Bone marrow aspirate smear — 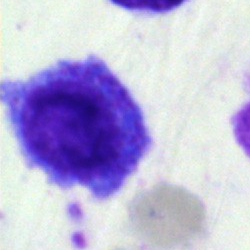
The cell shown is a progranulocyte.